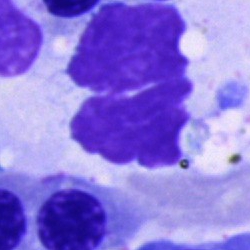
Cell: artifact.